Peripheral blood smear.
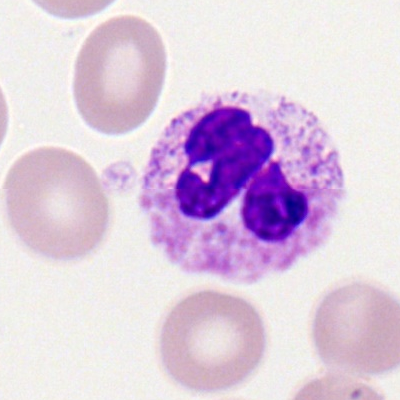Cell at the center identified as a neutrophil (segmented).